Bone marrow aspirate smear.
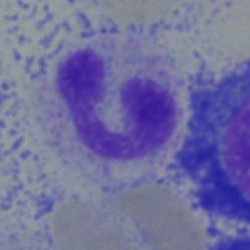

The morphological class is segmented neutrophil.